Bone marrow smear — 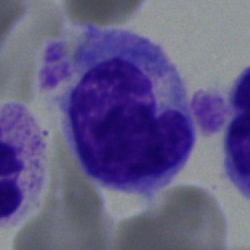
Classification — monocyte.